Bone marrow aspirate smear:
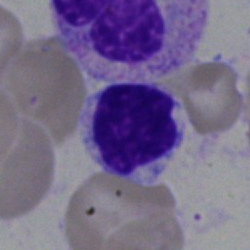
Morphology consistent with a lymphocyte.